Bone marrow smear:
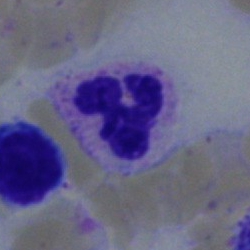

Specimen: bone marrow aspirate smear.
Morphological class: polymorphonuclear neutrophil.